May-Grünwald-Giemsa stain; bone marrow aspirate smear
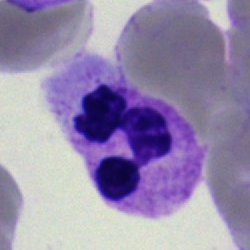

Q: What is the morphological classification of this cell?
A: This is a segmented neutrophil.